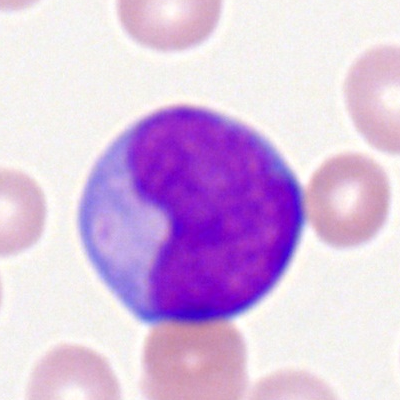

Q: What is the morphological classification of this cell?
A: This is a myeloblast.